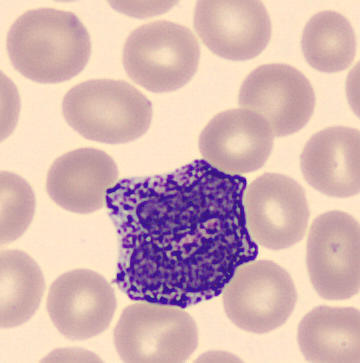 Specimen: peripheral blood smear.
Classification: basophilic granulocyte.